Bone marrow smear: 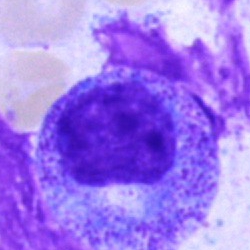The cell type is promyelocyte.